Bone marrow aspirate smear: 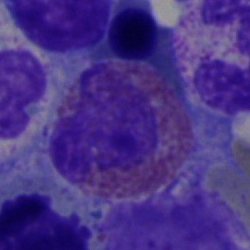
Specimen: bone marrow aspirate smear.
Morphological class: eosinophilic granulocyte.